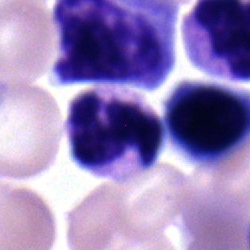 Morphology — segmented neutrophil.